MGG-stained; bone marrow aspirate smear.
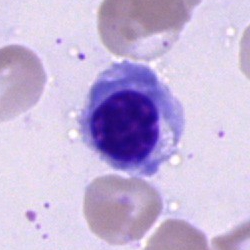 Normoblast.